40× oil immersion; bone marrow smear — 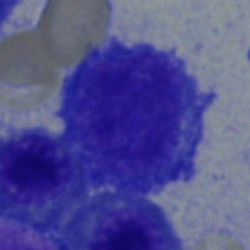
Q: Which cell type is shown here?
A: A plasma cell.